Image size 400×400; cell of interest centered in the field; peripheral blood smear — 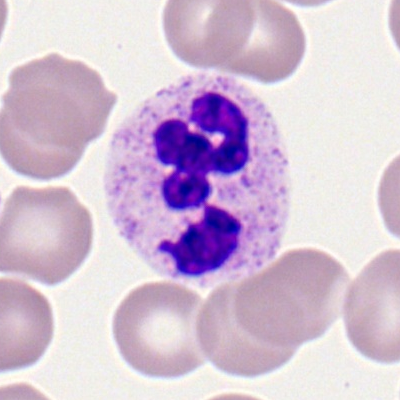 Morphology → segmented neutrophil.